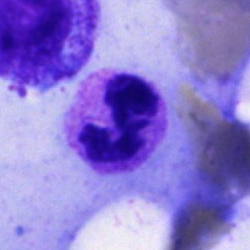Impression — neutrophil (segmented).